Bone marrow aspirate smear:
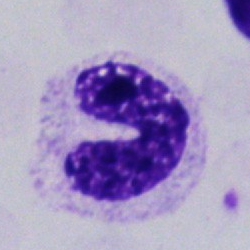

This is a band neutrophil.